Bone marrow aspirate smear
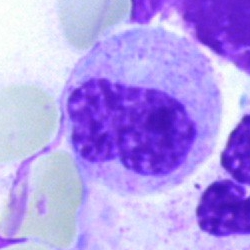
Cell — neutrophil (band).